Bone marrow smear: 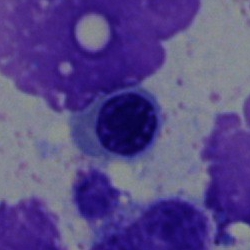
Showing a nucleated red blood cell.